Bone marrow smear: 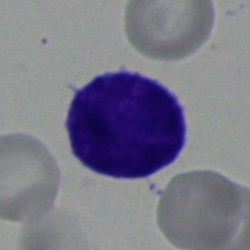 Showing a lymphocyte.